Peripheral blood film · field centered on one cell · 100× objective, oil immersion — 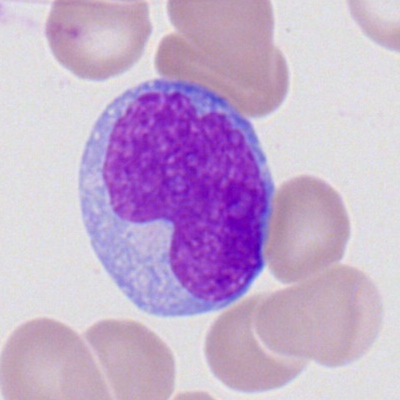

Showing a myeloid blast.